Brightfield, 100× oil-immersion objective · 400 by 400 pixels · peripheral blood smear
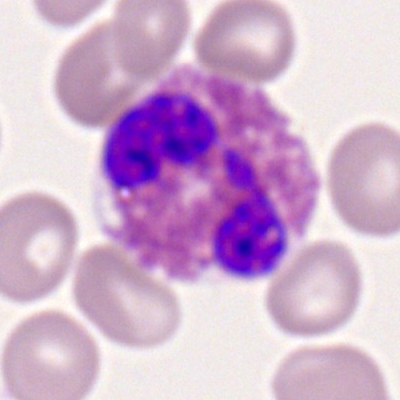An eosinophilic granulocyte.